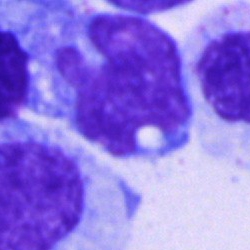

Bone marrow aspirate smear, cell at the center — monocyte.